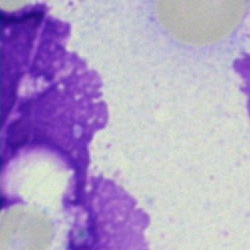
Artefact.